Single-cell crop. Bone marrow smear. Brightfield, 40× oil-immersion objective
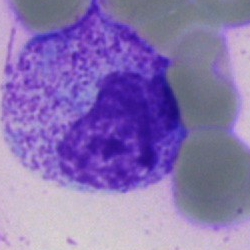Cell at the center identified as a myelocyte.